Pappenheim-stained · bone marrow aspirate smear.
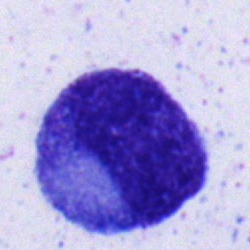 Cell type = progranulocyte.